40× oil immersion. Bone marrow aspirate smear:
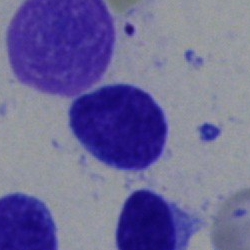

Specimen: bone marrow aspirate smear.
Classification: lymphocyte.
Lineage: lymphoid.